Bone marrow aspirate smear; field centered on one cell: 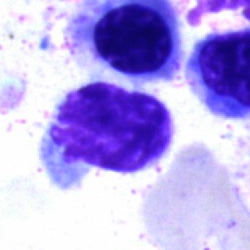

Q: What is shown here?
A: It is a lymphocyte.